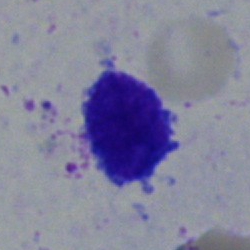A lymphocyte on a bone marrow smear.